Bone marrow aspirate smear: 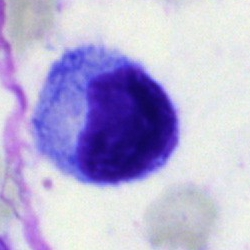The classification is myelocyte.